MGG-stained; field centered on one cell; bone marrow smear:
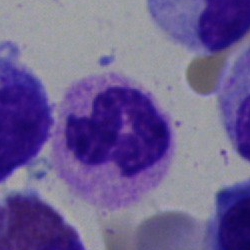Cell at the center identified as a polymorphonuclear neutrophil.